100× oil immersion; peripheral blood film: 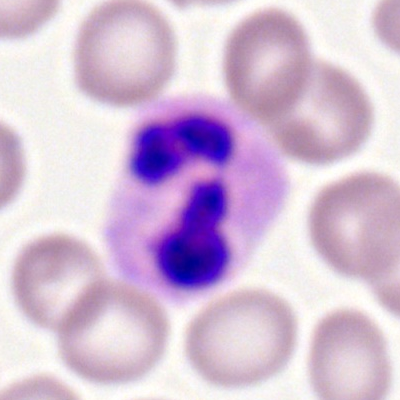

Q: Which cell type is shown here?
A: This is a polymorphonuclear neutrophil.